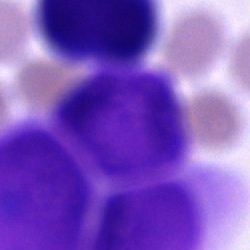Bone marrow aspirate smear, cell at the center — artifact.